Bone marrow smear; 40× oil immersion
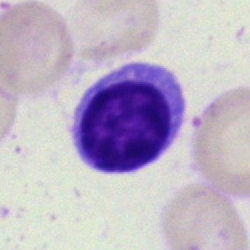 Specimen: bone marrow aspirate smear.
Classification: lymphocyte.
Lineage: lymphoid.